Bone marrow smear; cropped around one cell — 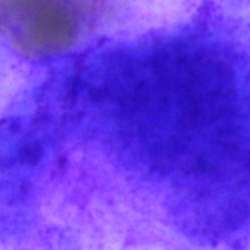 Artifact.